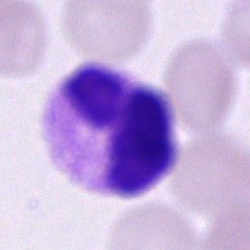{"cell_type": "neutrophil (segmented)"}